Bone marrow smear: 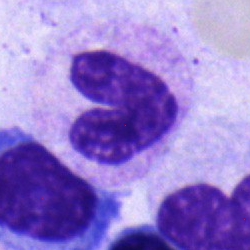 Classification — band-form neutrophil.